Bone marrow smear. 250 by 250 pixels. Field centered on one cell — 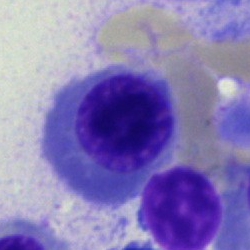
Specimen: bone marrow smear.
Classification: nucleated red blood cell.